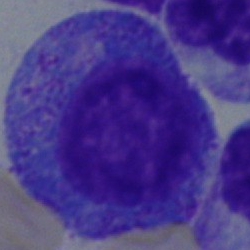 A promyelocyte on a bone marrow smear.